Bone marrow smear.
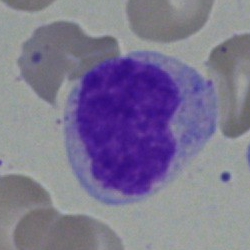 Specimen: bone marrow smear.
Morphological class: monocyte.
Lineage: myeloid.